400×400 px; peripheral blood film.
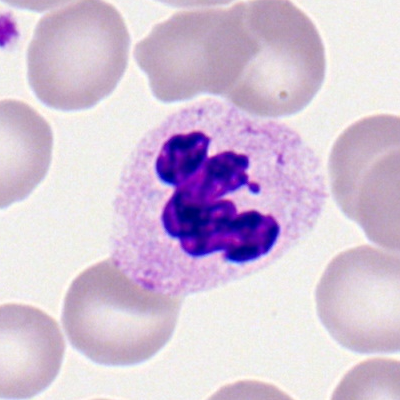
Q: Which cell type is shown here?
A: It is a neutrophil (segmented).